Bone marrow aspirate smear:
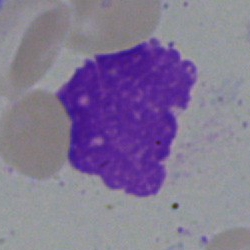Classification — artefact.